Single-cell crop · bone marrow smear.
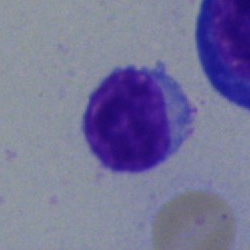 Morphological class — lymphocyte.